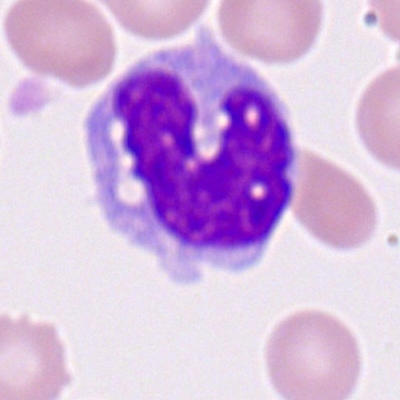Morphology — monocyte.